Bone marrow smear
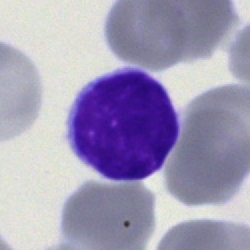Lymphocyte.